Bone marrow aspirate smear — 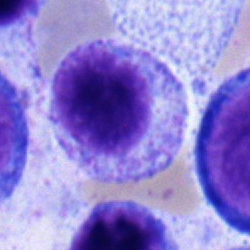Myelocyte.